Bone marrow smear: 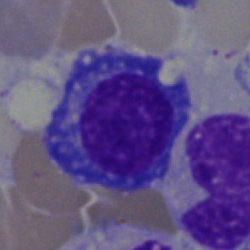 {"cell_type": "plasma cell", "lineage": "lymphoid"}